MGG-stained. Bone marrow aspirate smear. Field centered on one cell — 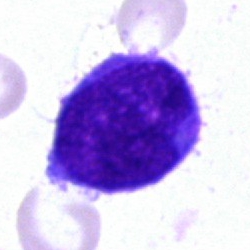Cell at the center identified as a blast.